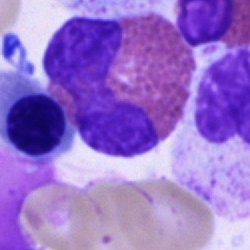An eosinophilic granulocyte on a bone marrow smear.